Cell of interest centered in the field; bone marrow aspirate smear; May-Grünwald-Giemsa/Pappenheim stain: 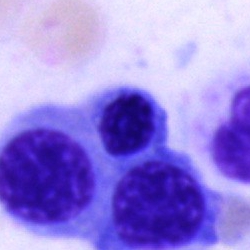

Cell — nucleated red blood cell.